Peripheral blood smear: 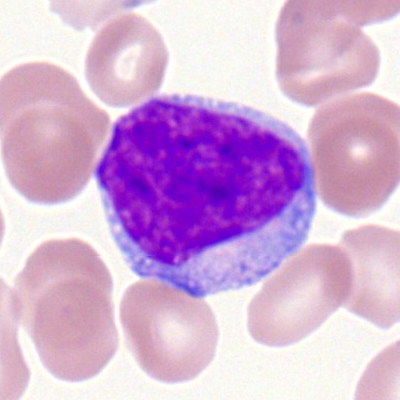 Q: What is shown here?
A: A myeloblast.